250×250 px; 40× oil immersion; bone marrow aspirate smear: 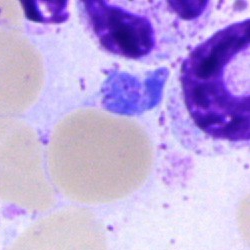 Specimen: bone marrow aspirate smear.
Morphological class: artefact.